250 by 250 pixels · brightfield microscopy, 40× oil immersion · bone marrow aspirate smear:
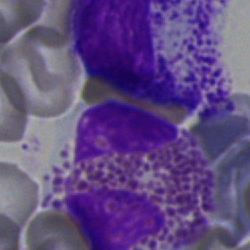

Q: Which cell type is shown here?
A: An eosinophil.